250×250 px; bone marrow smear
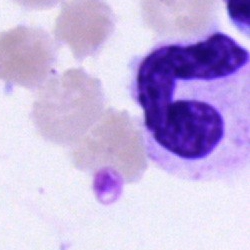 Morphology → polymorphonuclear neutrophil.